Bone marrow smear · May-Grünwald-Giemsa/Pappenheim stain
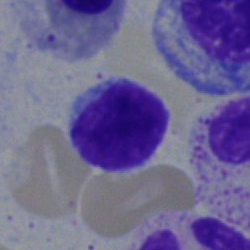

Morphology — lymphocyte.